Bone marrow aspirate smear:
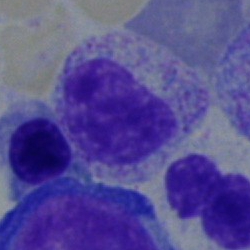

The morphological class is myelocyte.